Bone marrow smear — 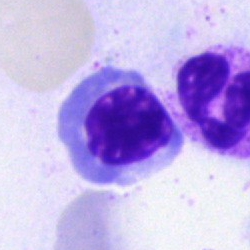
Morphology → erythroblast.